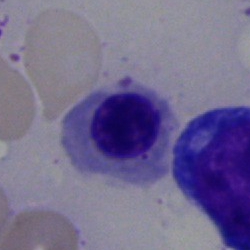

Bone marrow smear showing a nucleated red cell.